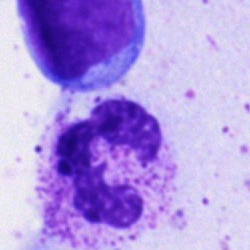

Cell type — segmented neutrophil.